Peripheral blood film; 100× oil immersion, 14.14 px/µm; image size 400×400.
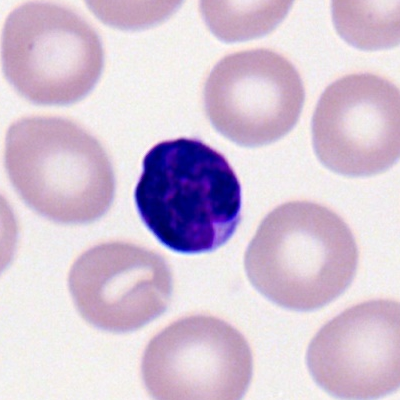 {"cell_type": "lymphocyte"}